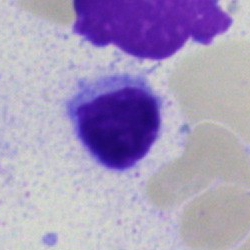Q: What cell is this?
A: It is a lymphocyte.